Bone marrow smear
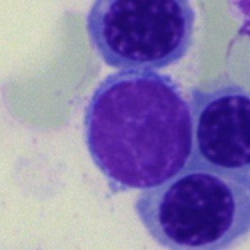This is a lymphocyte.